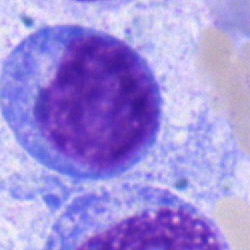

Blast cell.